Single-cell crop. Bone marrow smear. Pappenheim-stained:
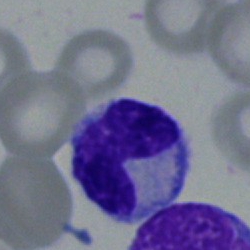 The cell shown is a metamyelocyte.